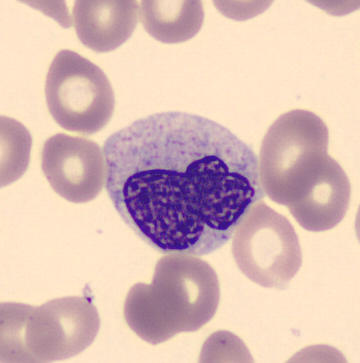

Specimen: peripheral blood film.
Classification: metamyelocyte.